Bone marrow aspirate smear:
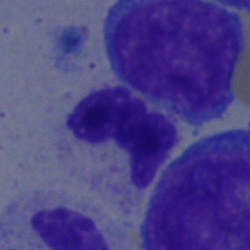 A polymorphonuclear neutrophil.